Bone marrow aspirate smear · cropped around one cell
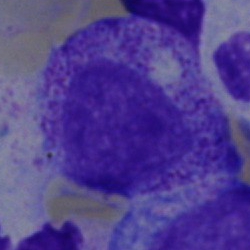 Cell — myelocyte.